Single-cell crop. May-Grünwald-Giemsa/Pappenheim stain. Bone marrow aspirate smear:
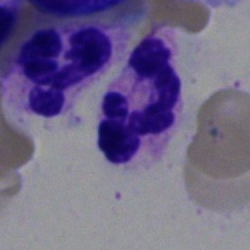Morphology — segmented neutrophil.